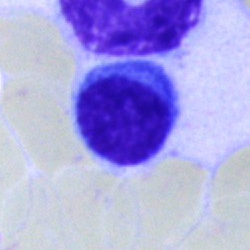

Specimen: bone marrow smear.
Classification: lymphocyte.
Lineage: lymphoid.